250×250. Bone marrow smear. 40× oil immersion: 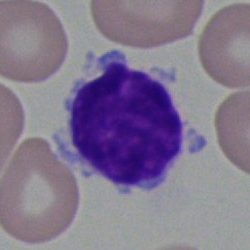Classification: lymphocyte.